Cell of interest centered in the field. Bone marrow smear — 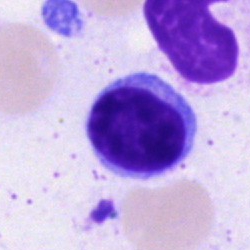Specimen: bone marrow aspirate smear.
Cell: lymphocyte.
Lineage: lymphoid.